Bone marrow smear · 40× objective, oil immersion — 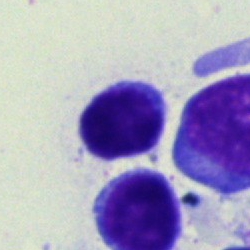
Classification: lymphocyte.